Bone marrow aspirate smear; 40× objective, oil immersion.
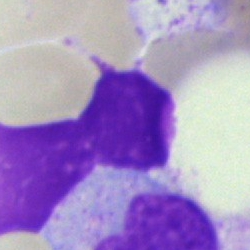
Morphological class — artefact.